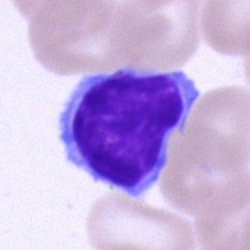 {"cell_type": "lymphocyte"}